Bone marrow aspirate smear.
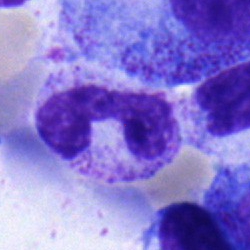 The cell shown is a band neutrophil.